Field centered on one cell; 250×250 px; bone marrow aspirate smear — 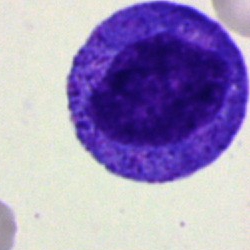 A progranulocyte.